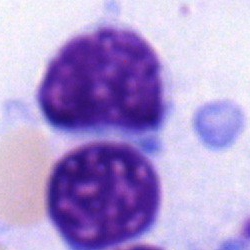

Q: Which cell type is shown here?
A: A lymphocyte.